Cropped around one cell; bone marrow aspirate smear — 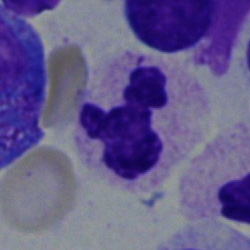Morphology consistent with a segmented neutrophil.